Bone marrow aspirate smear; cell of interest centered in the field.
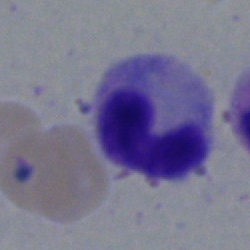 Specimen: bone marrow aspirate smear.
Classification: band neutrophil.